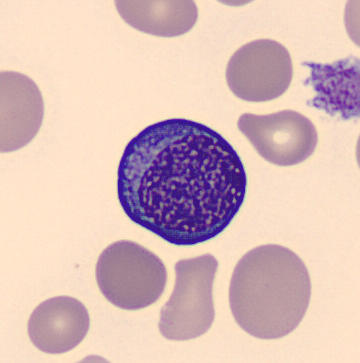 Showing a normoblast.